Bone marrow aspirate smear.
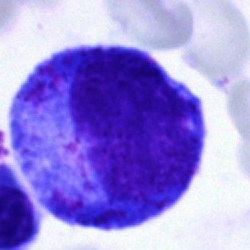Q: Which cell type is shown here?
A: A progranulocyte.